Bone marrow smear — 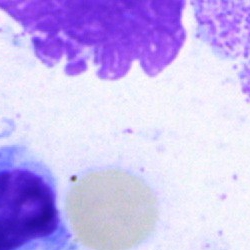Specimen: bone marrow smear.
Classification: artefact.